Bone marrow aspirate smear; single-cell crop; 250×250
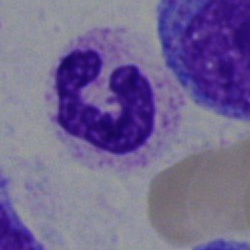

Cell at the center identified as a segmented neutrophil.